May-Grünwald-Giemsa/Pappenheim stain. Bone marrow aspirate smear. 40× oil immersion — 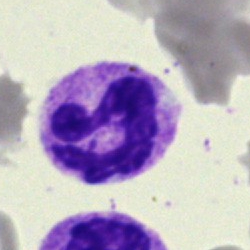Morphology consistent with a segmented neutrophil.